Peripheral blood film · automated cell imaging (CellaVision DM96) · May Grünwald-Giemsa stain.
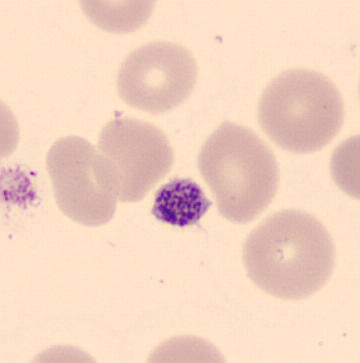

Showing a thrombocyte.